Bone marrow smear.
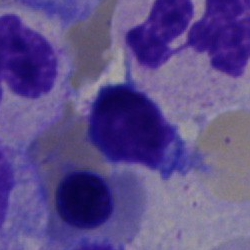 Lymphocyte.